Brightfield, 40× oil-immersion objective. Field centered on one cell. Bone marrow aspirate smear.
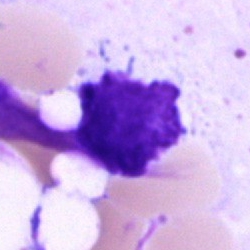
Cell type = artifact.